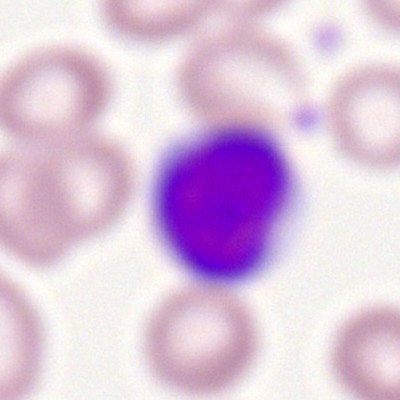
Specimen: peripheral blood film.
Classification: typical lymphocyte.
Lineage: lymphoid.